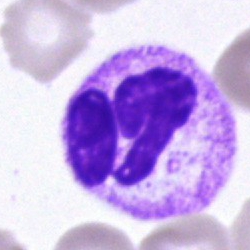 The classification is polymorphonuclear neutrophil.